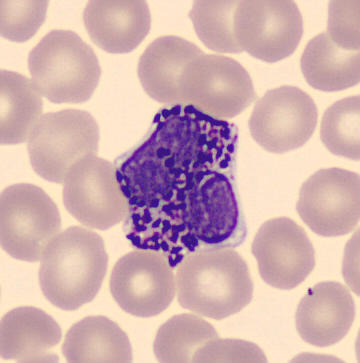

Preparation: Peripheral blood film.

Identified as a basophil.